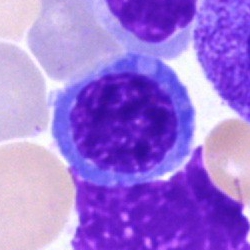
Morphological class — nucleated red blood cell.